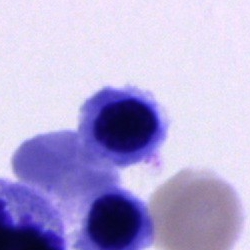

The morphological class is unidentifiable cell.